Bone marrow smear: 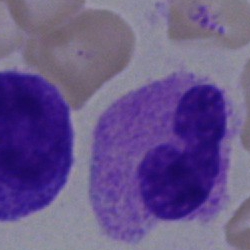

Specimen: bone marrow aspirate smear.
Cell type: neutrophil (segmented).
Lineage: myeloid.